Bone marrow aspirate smear:
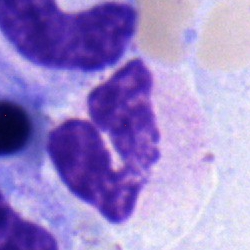Morphological class = polymorphonuclear neutrophil.